Peripheral blood smear
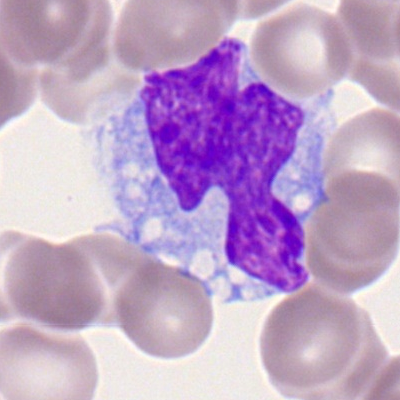

Showing a monocyte.